Image size 250×250; bone marrow smear.
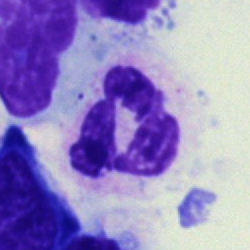
Cell at the center identified as a segmented neutrophil.